Single-cell crop; brightfield microscopy, 40× oil immersion; bone marrow smear: 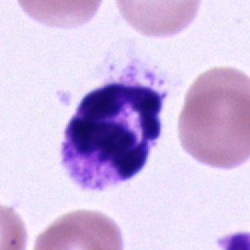
Q: Which cell type is shown here?
A: This is a polymorphonuclear neutrophil.